MGG-stained. Cropped around one cell. Bone marrow aspirate smear: 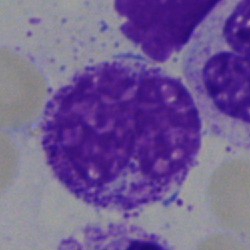

A myelocyte.